Cropped around one cell; May-Grünwald-Giemsa stain; bone marrow aspirate smear
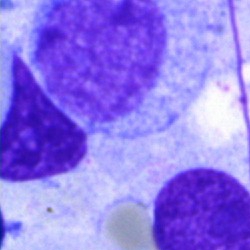
Specimen: bone marrow smear.
Cell type: artefact.